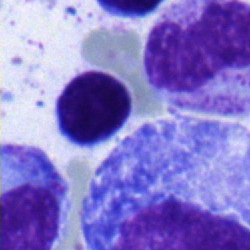
Showing a lymphocyte.